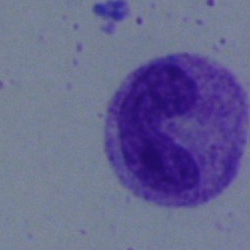 This is a neutrophil (band).